Bone marrow aspirate smear.
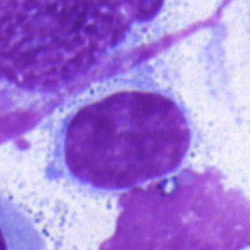

Lymphocyte.